Bone marrow aspirate smear
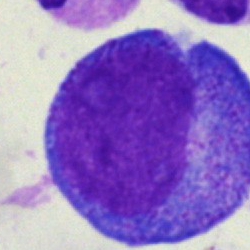 The cell type is promyelocyte.